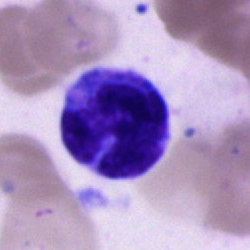
Morphology — monocyte.